Bone marrow aspirate smear; 250×250 px: 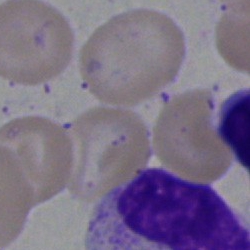The cell shown is an artefact.